Bone marrow aspirate smear.
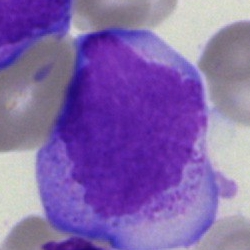

A blast cell.